Brightfield microscopy, 40× oil immersion; bone marrow smear; 250 by 250 pixels:
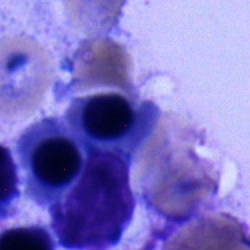
{"cell_type": "polymorphonuclear neutrophil", "lineage": "myeloid"}